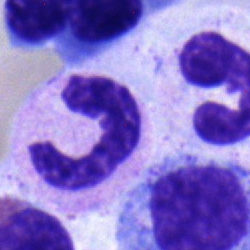 Q: Identify the cell.
A: A stab cell.